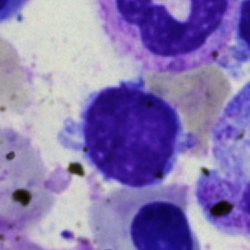

Q: What is shown here?
A: This is a lymphocyte.